Peripheral blood film; 400×400: 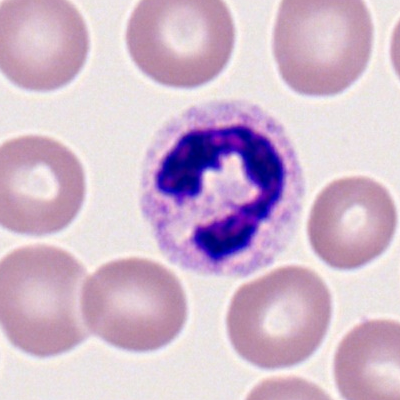

Cell at the center identified as a neutrophil (segmented).